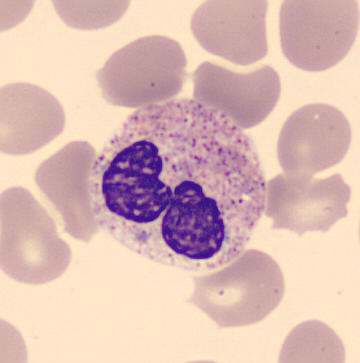A segmented neutrophil.